Bone marrow aspirate smear: 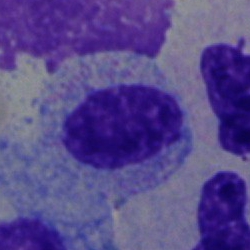Q: Identify the cell.
A: This is a myelocyte.